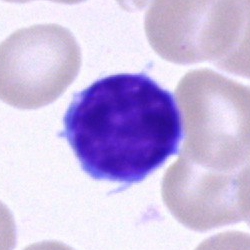
Specimen: bone marrow aspirate smear.
Cell: lymphocyte.